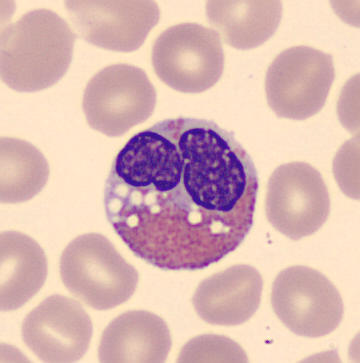

Acquisition: Peripheral blood smear; 360×363 px; field centered on one cell.
Morphological class — eosinophilic granulocyte.